Peripheral blood smear. Field centered on one cell: 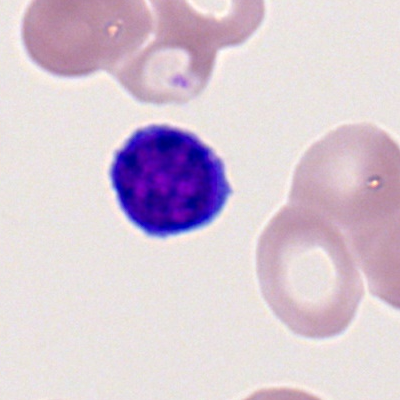 Specimen: peripheral blood film.
Classification: typical lymphocyte.
Lineage: lymphoid.